Bone marrow smear: 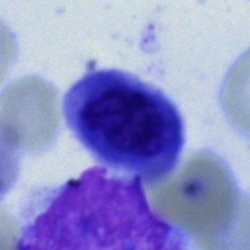

The cell shown is a normoblast.